Bone marrow smear.
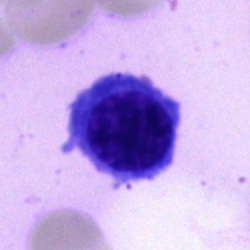

Morphology — nucleated red cell.